Bone marrow aspirate smear; 40× objective, oil immersion
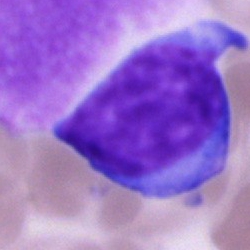

{"cell_type": "blast cell"}